May-Grünwald-Giemsa/Pappenheim stain; bone marrow aspirate smear: 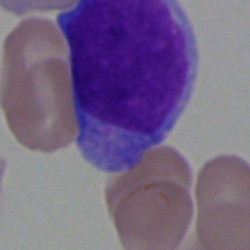Q: What type of cell is this?
A: A blast.